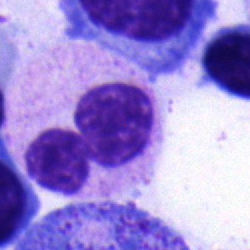

Segmented neutrophil.